Pappenheim-stained; bone marrow aspirate smear; single-cell crop — 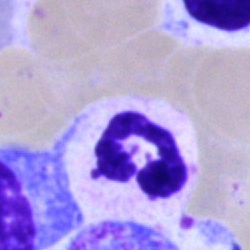 Q: Which cell type is shown here?
A: This is a neutrophil (segmented).